Bone marrow smear:
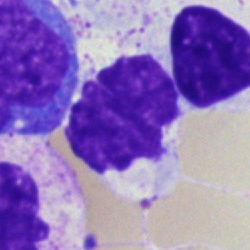

Cell type = segmented neutrophil.